Bone marrow aspirate smear. MGG-stained: 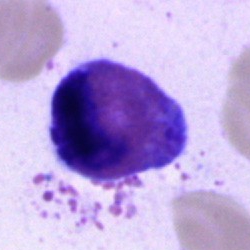

Cell — eosinophil.